Bone marrow aspirate smear: 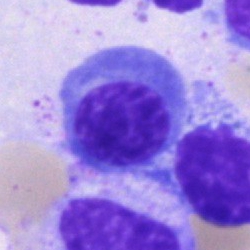

The cell type is erythroblast.